Bone marrow aspirate smear — 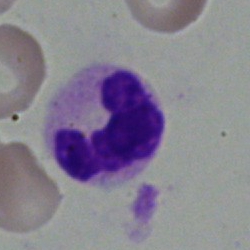
Q: Identify the cell.
A: It is a neutrophil (band).